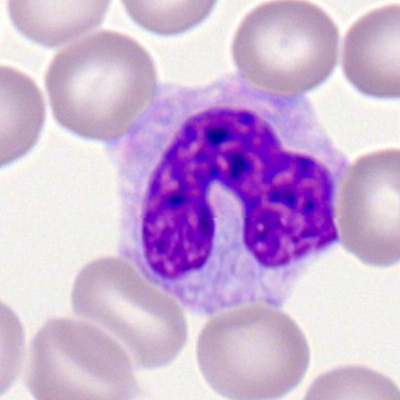

Morphological class — monocyte.